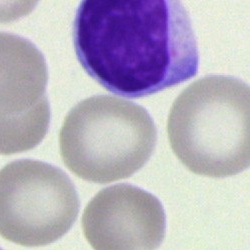

Impression → lymphocyte.